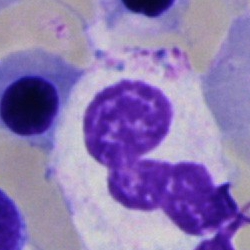A polymorphonuclear neutrophil.